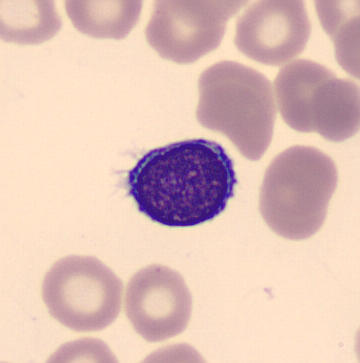 Morphological class = lymphocyte.